Bone marrow aspirate smear. Pappenheim-stained.
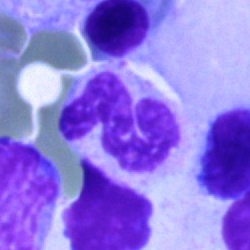Morphology consistent with a neutrophil (segmented).